Bone marrow smear:
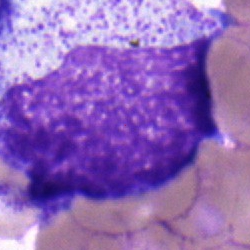
Specimen: bone marrow aspirate smear.
Cell type: progranulocyte.
Lineage: myeloid.